Bone marrow aspirate smear:
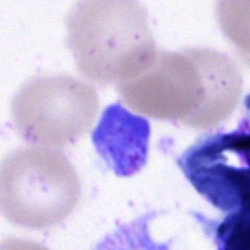 Specimen: bone marrow smear.
Classification: artifact.